Peripheral blood smear · 400×400 px
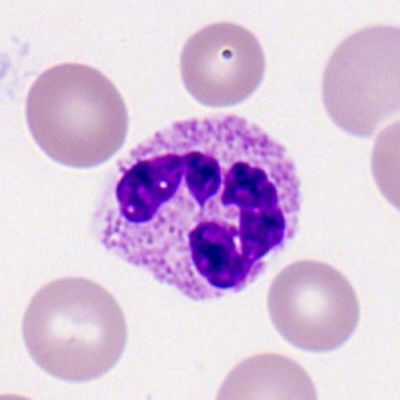 {"cell_type": "neutrophil (segmented)", "lineage": "myeloid"}